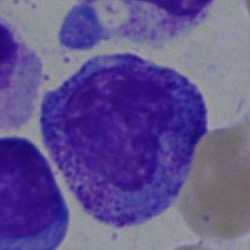
Progranulocyte.